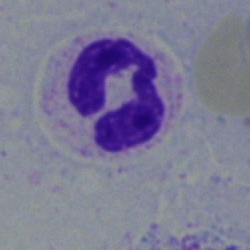This is a segmented neutrophil.